Cell of interest centered in the field · bone marrow aspirate smear · image size 250×250
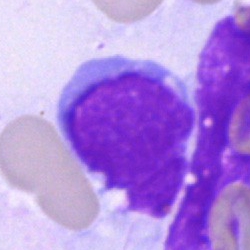An artifact.